Bone marrow aspirate smear.
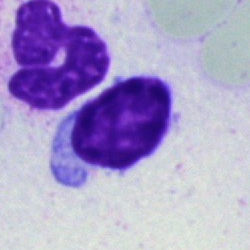Showing a lymphocyte.